Bone marrow aspirate smear.
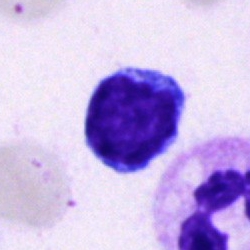
Specimen: bone marrow aspirate smear.
Classification: lymphocyte.